Peripheral blood film
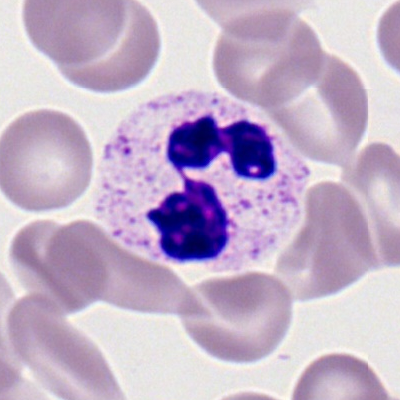A segmented neutrophil.